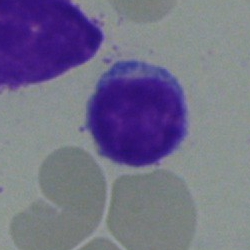
Q: What cell is this?
A: A lymphocyte.